Peripheral blood smear — 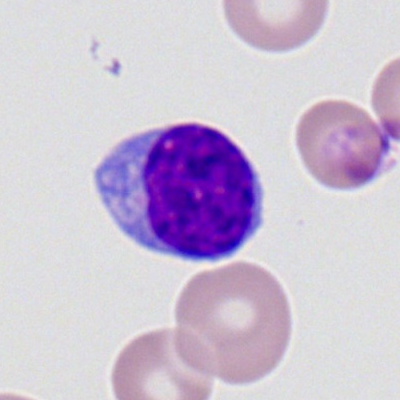
Classification — lymphocyte.